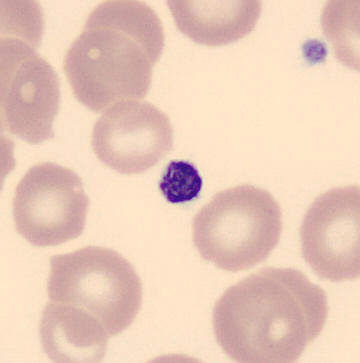Classification — platelet (thrombocyte).
Preparation: Peripheral blood film.